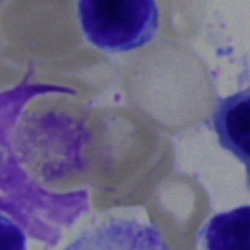 Bone marrow aspirate smear, cell at the center — lymphocyte.